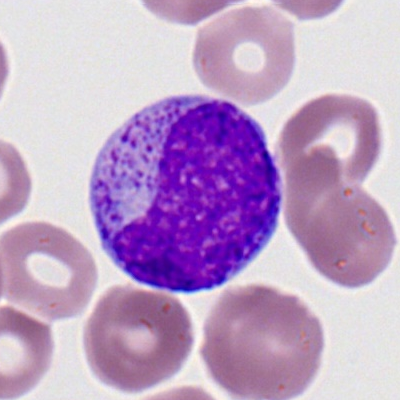Single-cell crop from a peripheral blood smear: myeloid blast.